250 by 250 pixels; bone marrow smear.
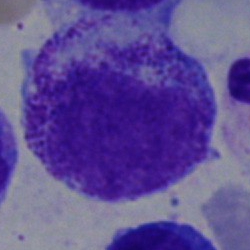
The classification is myelocyte.